Bone marrow smear
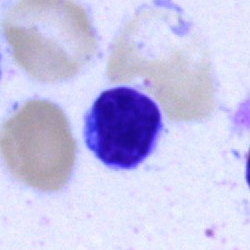A lymphocyte.